Bone marrow smear:
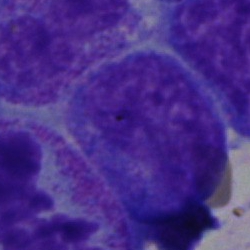

Showing a promyelocyte.